Bone marrow smear.
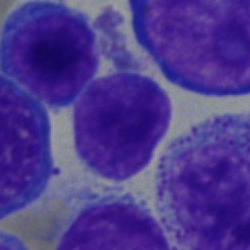Specimen: bone marrow aspirate smear.
Classification: lymphocyte.
Lineage: lymphoid.